Bone marrow smear
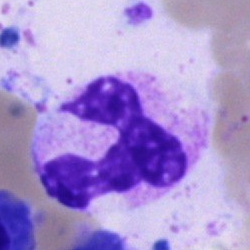 Morphology — polymorphonuclear neutrophil.